Bone marrow smear
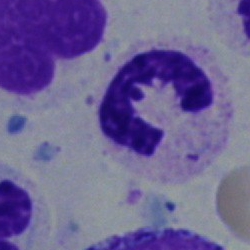 Classification: polymorphonuclear neutrophil.